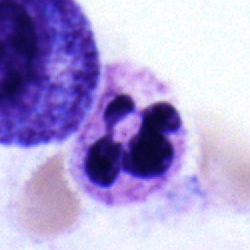

Q: Identify the cell.
A: It is a polymorphonuclear neutrophil.